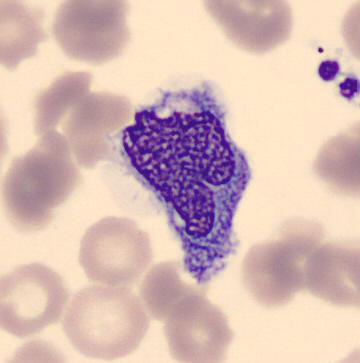 Impression — monocyte.
360×363 · peripheral blood film.